Bone marrow smear: 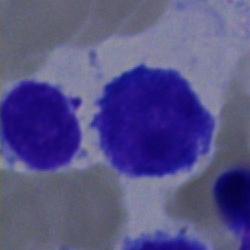 Morphology consistent with a lymphocyte.